Bone marrow smear. Single-cell crop:
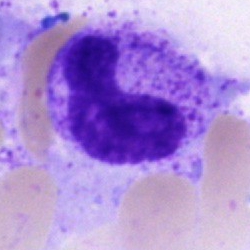 The morphological class is metamyelocyte.